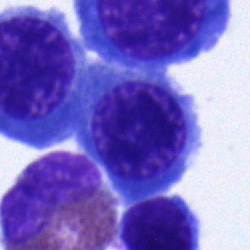Q: What is shown here?
A: Erythroblast.